40× objective, oil immersion. Bone marrow smear.
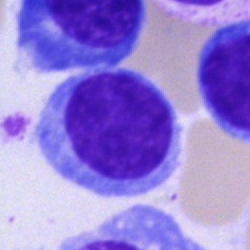
Cell type: lymphocyte.